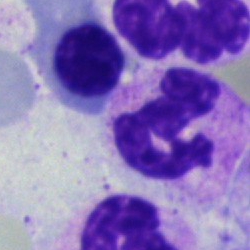Impression — polymorphonuclear neutrophil.